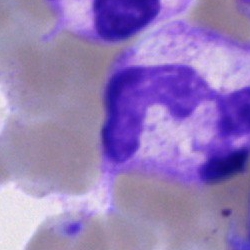 Impression — polymorphonuclear neutrophil.